Bone marrow smear; 250×250:
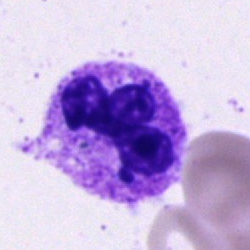

Cell type = neutrophil (segmented).